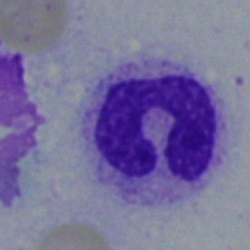

{"cell_type": "stab cell", "lineage": "myeloid"}